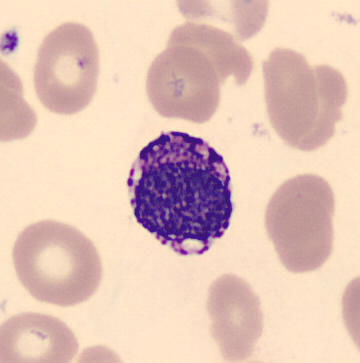Identified as a basophil. Image: May-Grünwald-Giemsa-stained. Peripheral blood film.